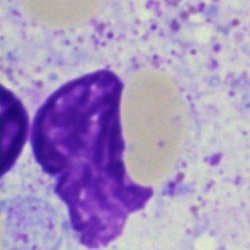Single-cell crop from a bone marrow smear: artefact.